Bone marrow aspirate smear: 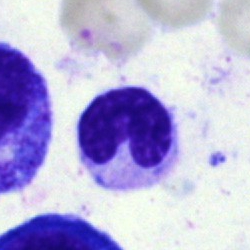 Morphological class — band neutrophil.